Peripheral blood film; cell of interest centered in the field: 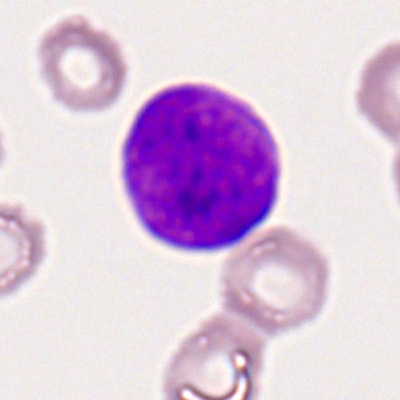
Impression → myeloid blast.